Bone marrow aspirate smear; 40× oil immersion; MGG-stained — 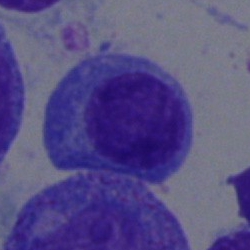

Impression — plasmacyte.